Field centered on one cell. Bone marrow smear — 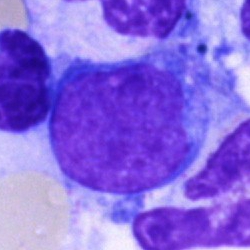Specimen: bone marrow smear.
Cell type: blast.